Bone marrow smear
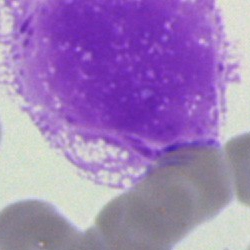 Morphology → artifact.